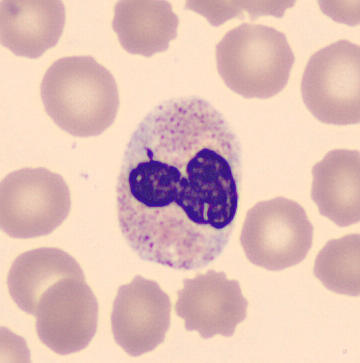 Showing a neutrophil (segmented).